Image size 250×250 · bone marrow aspirate smear: 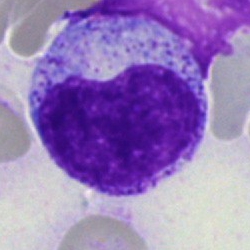 Classification = myelocyte.